Peripheral blood smear:
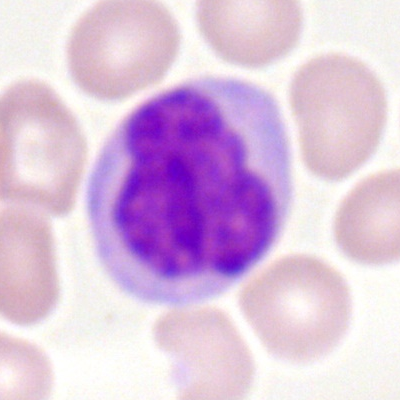 Classification — monocyte.